Bone marrow smear — 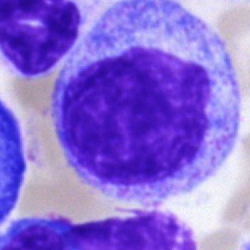
Q: What cell is this?
A: This is a progranulocyte.